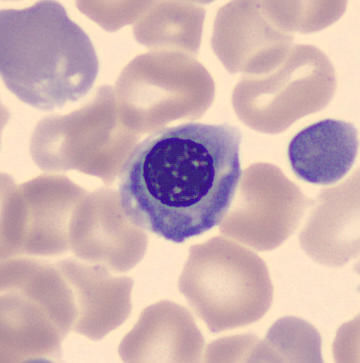 Impression → normoblast.